Bone marrow aspirate smear:
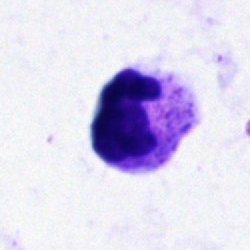
Cell at the center identified as a segmented neutrophil.